Bone marrow smear
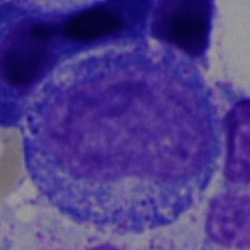

A progranulocyte.